Bone marrow smear.
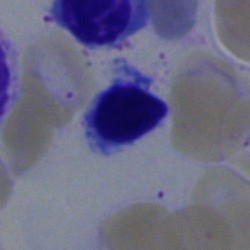 Morphological class: erythroblast.